Bone marrow aspirate smear:
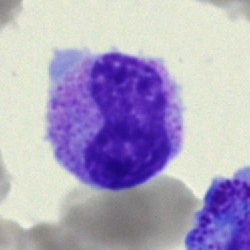 Morphology → band neutrophil.